Bone marrow aspirate smear · brightfield, 40× oil-immersion objective
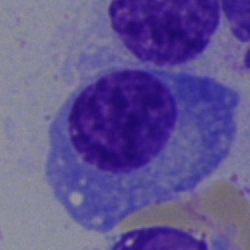
This is a plasmacyte.